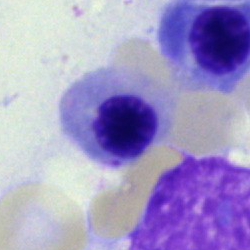This is a nucleated red blood cell.